Bone marrow smear. Cropped around one cell — 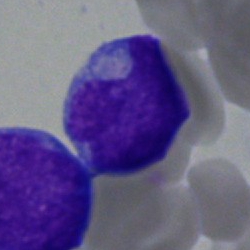{"cell_type": "blast cell"}